Bone marrow smear: 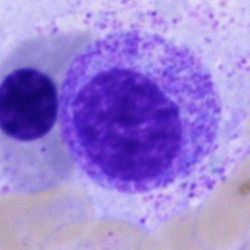Morphological class: metamyelocyte.